Bone marrow aspirate smear; 250×250 px:
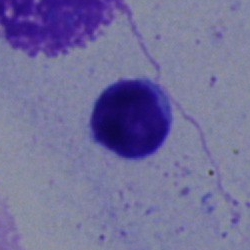Cell at the center identified as a lymphocyte.